Single-cell crop · bone marrow aspirate smear.
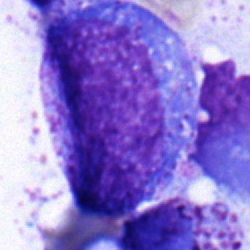

Classification — promyelocyte.